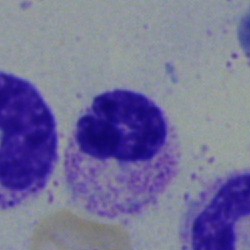 Classification = band-form neutrophil.